Bone marrow aspirate smear — 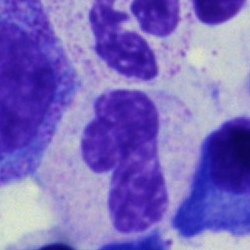
A stab cell.